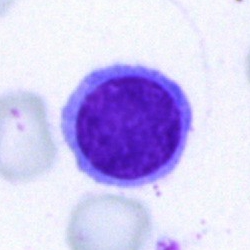

Impression — lymphocyte.